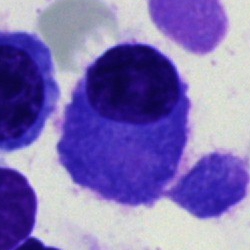Showing a plasmacyte.